250 by 250 pixels. Bone marrow aspirate smear.
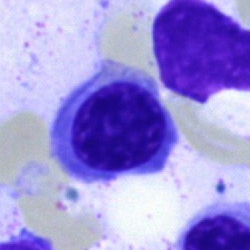
Nucleated red cell.